Bone marrow smear:
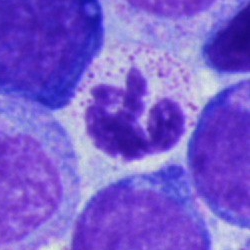

Specimen: bone marrow aspirate smear.
Cell: neutrophil (segmented).